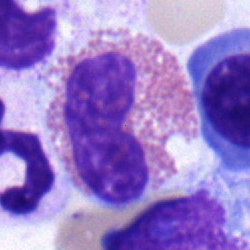
Morphology consistent with an eosinophil.